Cropped around one cell. M8 digital microscope (Precipoint), 100× oil immersion. Peripheral blood film.
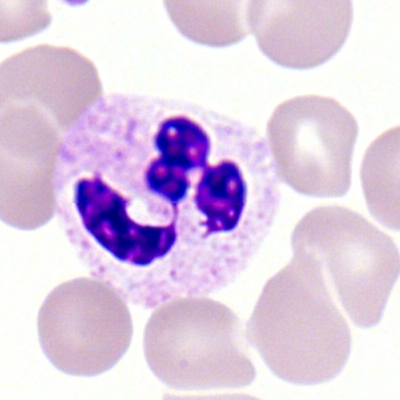
Q: Which cell type is shown here?
A: This is a polymorphonuclear neutrophil.